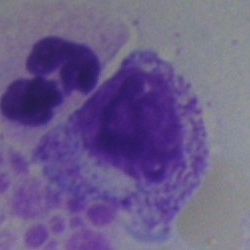

{"cell_type": "myelocyte"}